Peripheral blood film: 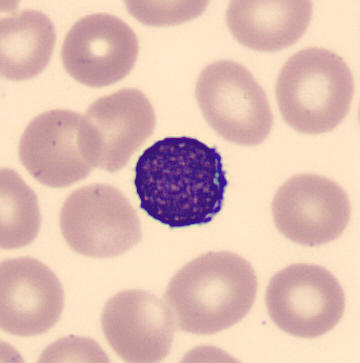

Q: What is the morphological classification of this cell?
A: This is a lymphocyte.